Cell of interest centered in the field; bone marrow aspirate smear.
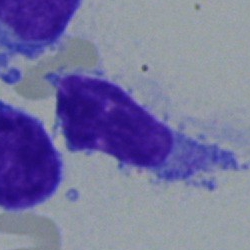

Morphology consistent with a lymphocyte.